Bone marrow smear
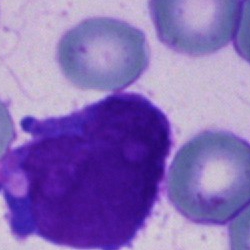
Q: Which cell type is shown here?
A: It is a blast.